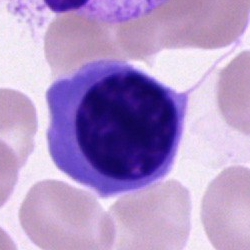
The cell is nucleated red cell.